40× objective, oil immersion · field centered on one cell · bone marrow smear — 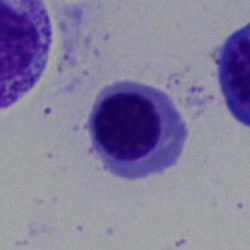 Q: What is the morphological classification of this cell?
A: This is a normoblast.